40× oil immersion · bone marrow smear.
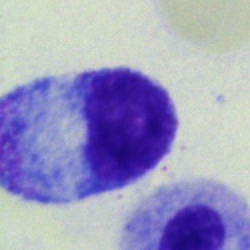

A progranulocyte.